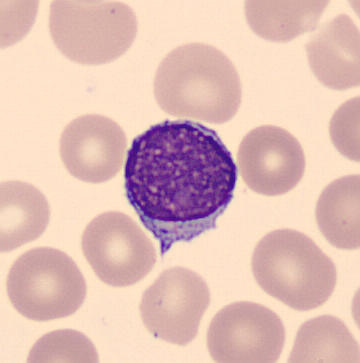

Cell type — lymphocyte.